Bone marrow aspirate smear
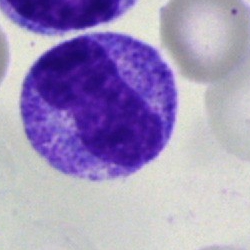
Metamyelocyte.